Bone marrow aspirate smear: 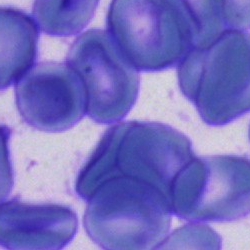
Cell type: other cell.